Bone marrow smear — 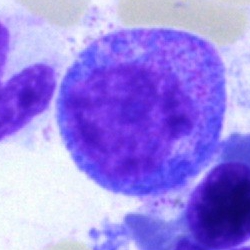

The classification is myelocyte.